Peripheral blood film; image size 400×400:
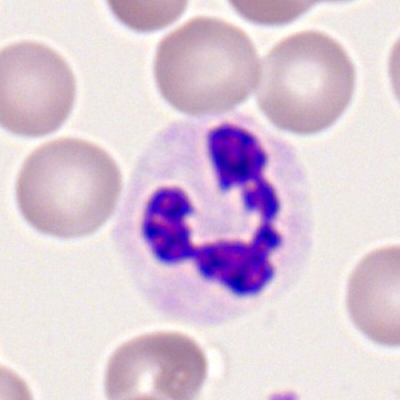
Impression → polymorphonuclear neutrophil.